Bone marrow smear
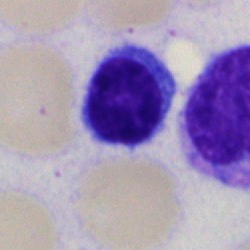
Classification: lymphocyte.